Bone marrow smear: 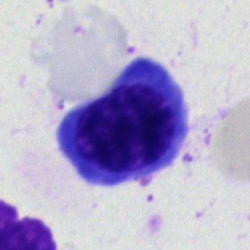

Cell type — normoblast.